Peripheral blood smear.
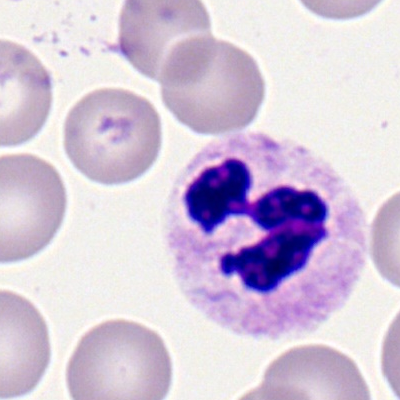 Q: What is the morphological classification of this cell?
A: It is a polymorphonuclear neutrophil.